Peripheral blood film: 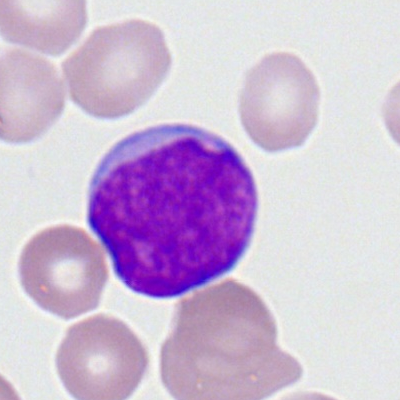
Cell = myeloid blast.